Bone marrow aspirate smear: 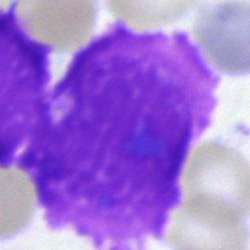
Morphology consistent with an artifact.